Bone marrow aspirate smear: 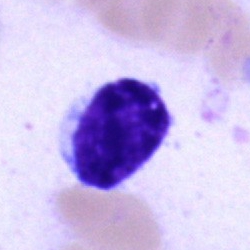 Cell — lymphocyte.